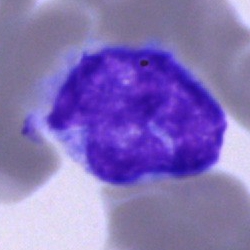Specimen: bone marrow aspirate smear.
Cell: monocyte.
Lineage: myeloid.